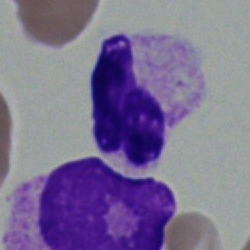Cell at the center identified as a neutrophil (segmented).